Bone marrow smear; field centered on one cell; brightfield, 40× oil-immersion objective.
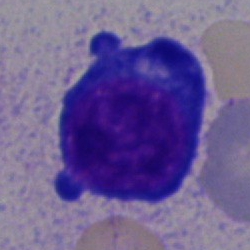The cell shown is a proerythroblast.